Bone marrow aspirate smear: 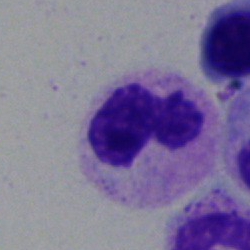
Morphology consistent with a polymorphonuclear neutrophil.